Bone marrow aspirate smear. Field centered on one cell. Brightfield, 40× oil-immersion objective: 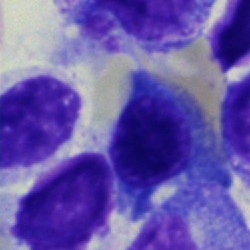

Cell type = nucleated red cell.